Cropped around one cell. 250 by 250 pixels. Bone marrow smear:
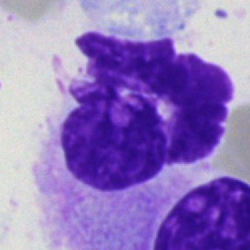

Artifact.